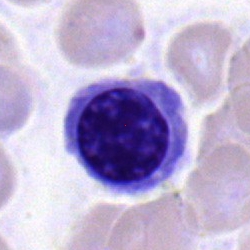

Morphological class: erythroblast.